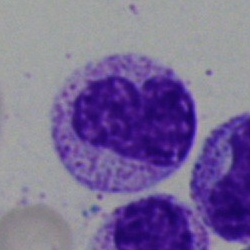
Q: Which cell type is shown here?
A: It is a metamyelocyte.